Peripheral blood smear
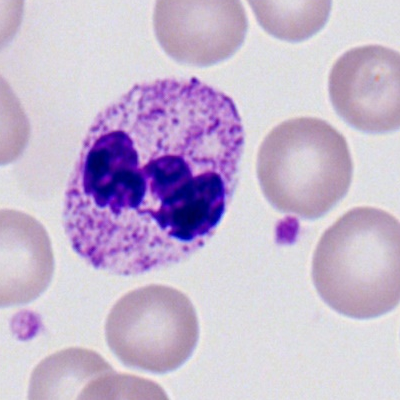 Cell = neutrophil (segmented).